Bone marrow smear; brightfield, 40× oil-immersion objective:
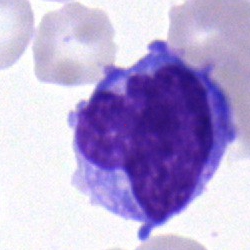The cell shown is a monocyte.